Bone marrow aspirate smear:
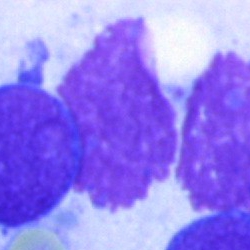 Q: What is shown here?
A: It is an artifact.